Bone marrow aspirate smear · image size 250×250.
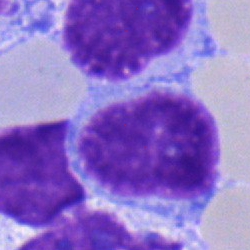
Morphology consistent with a lymphocyte.